Peripheral blood smear: 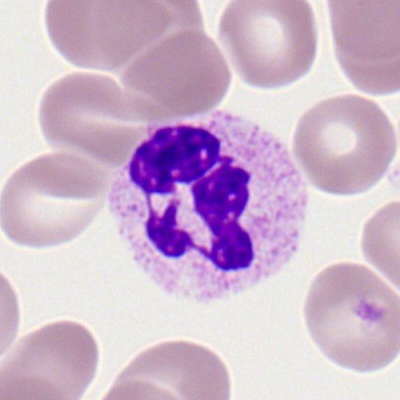 Q: What cell is this?
A: It is a neutrophil (segmented).